Bone marrow smear; single-cell crop
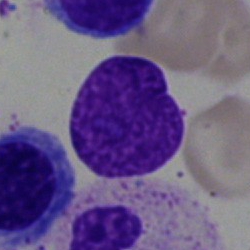
The cell shown is an artefact.